Bone marrow smear:
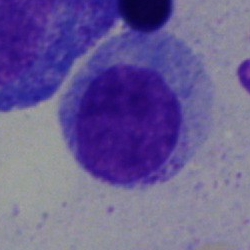

Specimen: bone marrow aspirate smear.
Morphological class: myelocyte.
Lineage: myeloid.